Bone marrow aspirate smear: 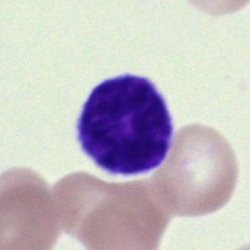 Q: What is the morphological classification of this cell?
A: It is a lymphocyte.